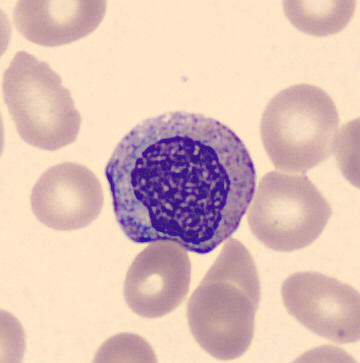Peripheral blood film.
Impression → myelocyte.